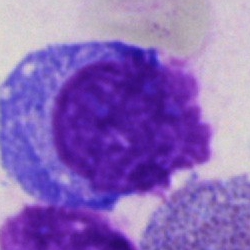
Q: What is shown here?
A: It is a plasma cell.